Peripheral blood smear:
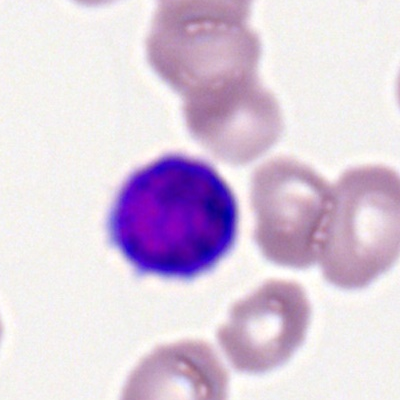 The cell shown is a typical lymphocyte.